Peripheral blood film.
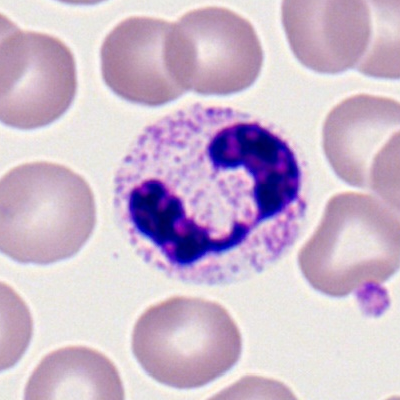 Cell: segmented neutrophil.